May-Grünwald-Giemsa/Pappenheim stain; bone marrow smear.
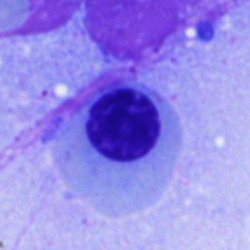
The morphological class is erythroblast.